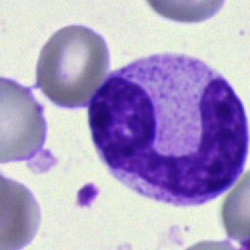
Cell at the center identified as a band neutrophil.